May-Grünwald-Giemsa/Pappenheim stain · field centered on one cell · bone marrow smear.
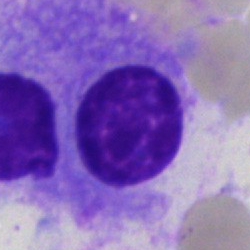

Cell at the center identified as an artifact.